Bone marrow aspirate smear; 250×250 px.
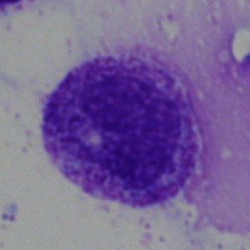

A metamyelocyte.